Bone marrow aspirate smear:
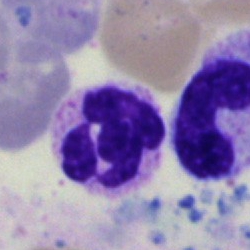Specimen: bone marrow aspirate smear.
Cell: segmented neutrophil.